Bone marrow smear; single-cell crop; May-Grünwald-Giemsa stain
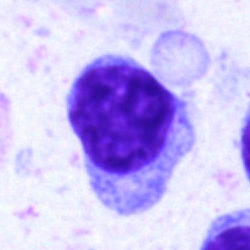

Classification — lymphocyte.